Bone marrow aspirate smear
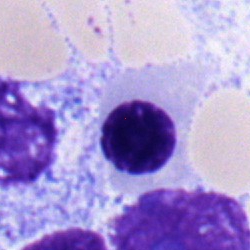Showing a nucleated red blood cell.